Brightfield microscopy, 40× oil immersion; bone marrow aspirate smear: 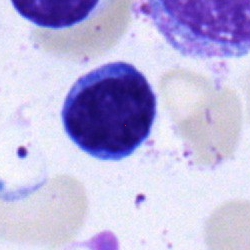 Impression — lymphocyte.